Peripheral blood film — 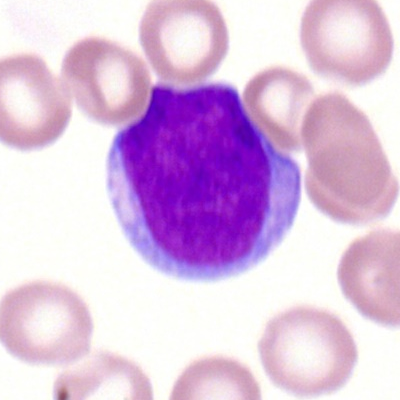 Cell type = myeloid blast.